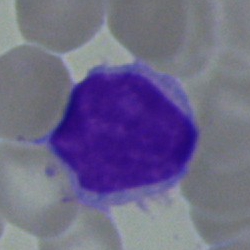
Morphology — lymphocyte.